Bone marrow smear:
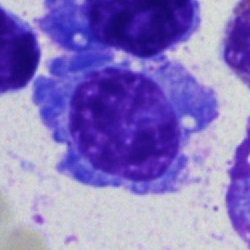 Morphology consistent with a plasmacyte.